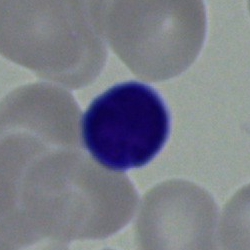 Bone marrow smear showing a lymphocyte.